Bone marrow smear · 40× oil immersion — 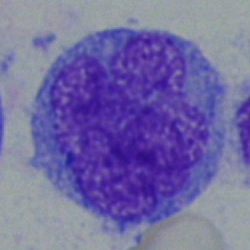Q: What cell is this?
A: A blast cell.